Bone marrow smear
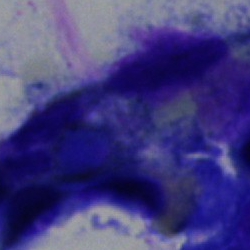
Artifact.